40× oil immersion; bone marrow smear
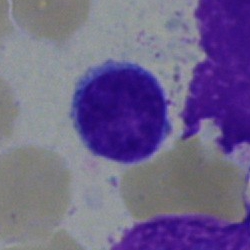 {"cell_type": "lymphocyte"}